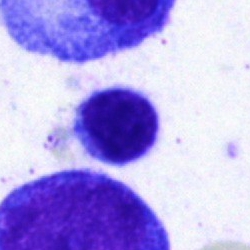Cell type: lymphocyte.